Bone marrow aspirate smear
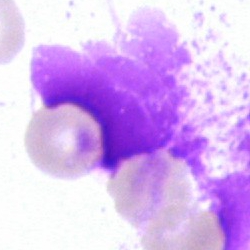

Specimen: bone marrow aspirate smear.
Classification: artifact.